Bone marrow smear; field centered on one cell:
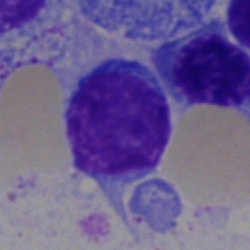

Cell type = lymphocyte.